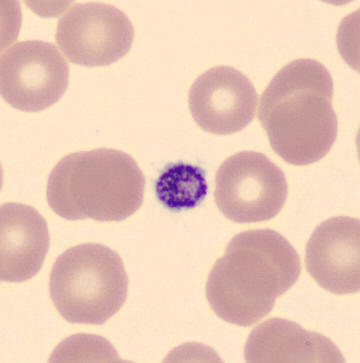 Q: What is shown here?
A: A platelet. Peripheral blood smear · imaged on a CellaVision DM96 analyser · May-Grünwald-Giemsa-stained.